Bone marrow aspirate smear
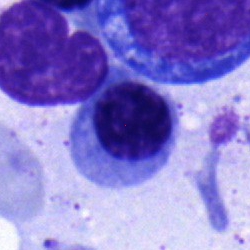Classification = normoblast.